Bone marrow aspirate smear — 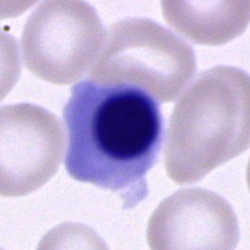Specimen: bone marrow aspirate smear.
Classification: normoblast.
Lineage: erythroid.